Bone marrow aspirate smear: 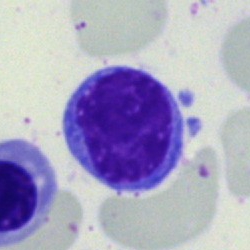
A lymphocyte.